Field centered on one cell · bone marrow smear: 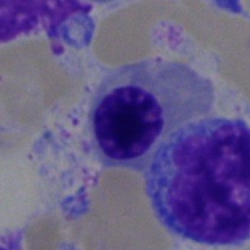

Classification — erythroblast.